Bone marrow smear · 250 by 250 pixels: 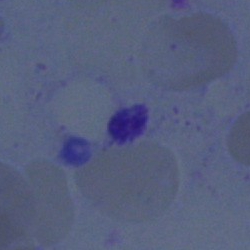

Cell type — artefact.